MGG-stained; brightfield, 40× oil-immersion objective; bone marrow aspirate smear: 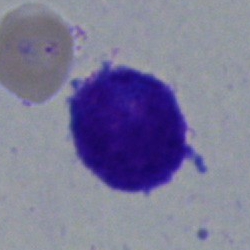

A blast cell.